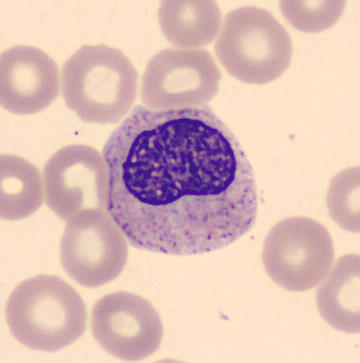The cell is metamyelocyte.
Acquisition: Peripheral blood film.